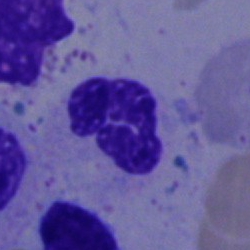 Morphology consistent with a neutrophil (segmented).